MGG-stained · 250 by 250 pixels · bone marrow smear.
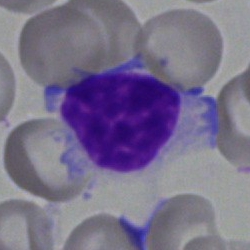 Impression → lymphocyte.